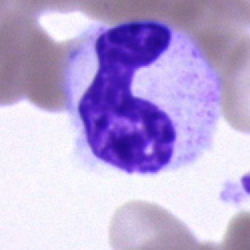 Q: Identify the cell.
A: This is a segmented neutrophil.